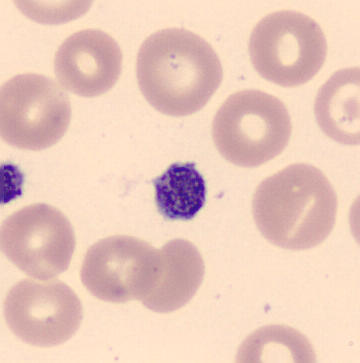 Impression → thrombocyte.